Peripheral blood smear
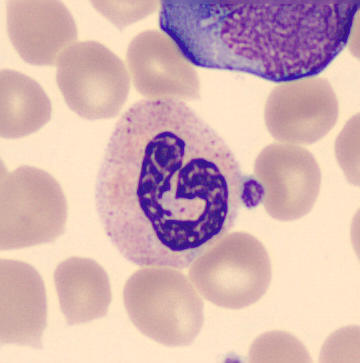 Morphology — polymorphonuclear neutrophil.